MGG-stained · 40× objective, oil immersion · bone marrow aspirate smear
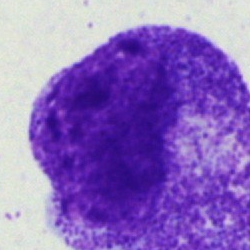 Showing a myelocyte.